Bone marrow aspirate smear:
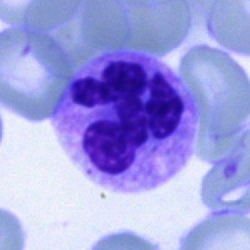 Cell at the center identified as a polymorphonuclear neutrophil.